Bone marrow aspirate smear; cell of interest centered in the field.
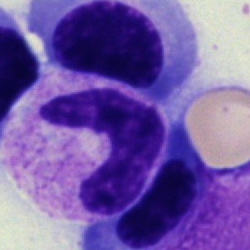

Q: Which cell type is shown here?
A: This is a band neutrophil.